Bone marrow smear: 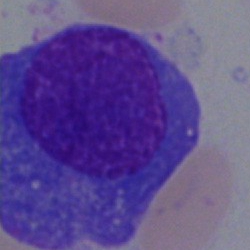

Morphology consistent with a plasma cell.